Bone marrow smear; brightfield microscopy, 40× oil immersion:
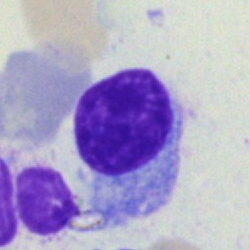

{"cell_type": "plasma cell", "lineage": "lymphoid"}